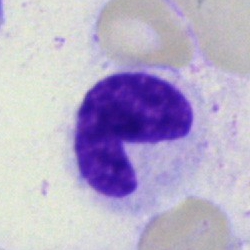

Single-cell crop from a bone marrow smear: stab cell.